Bone marrow aspirate smear:
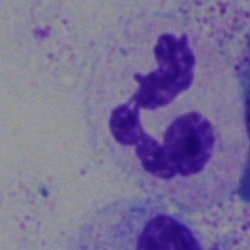 Showing a neutrophil (segmented).